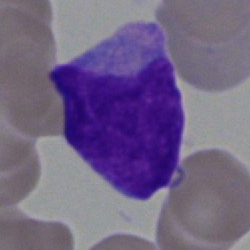

Morphology → blast.